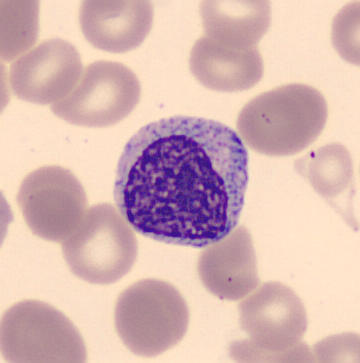
Q: Identify the cell.
A: A myelocyte.

Preparation: MGG-stained. Peripheral blood film.